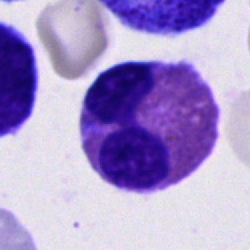

This is an eosinophilic granulocyte.